Pappenheim-stained. Bone marrow smear. 250×250 — 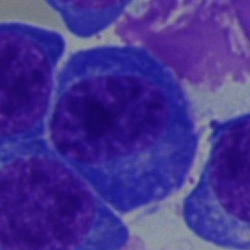

Specimen: bone marrow smear.
Cell: plasmacyte.